Single-cell crop. Bone marrow aspirate smear.
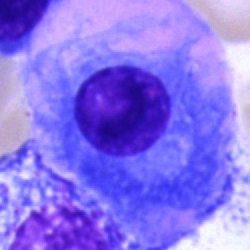Specimen: bone marrow smear.
Classification: plasmacyte.